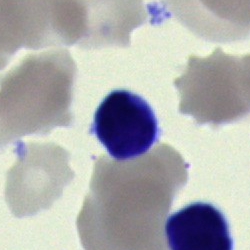 Cell: lymphocyte.